Bone marrow smear · 40× oil immersion: 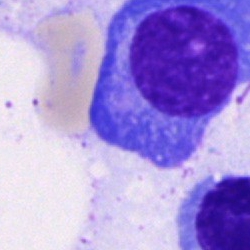

This is a plasmacyte.